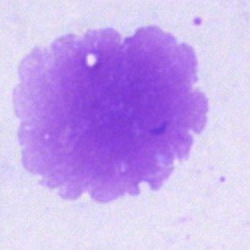 Morphology consistent with an artifact.